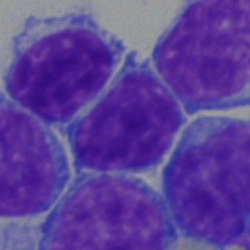Morphology consistent with a lymphocyte.